Bone marrow aspirate smear
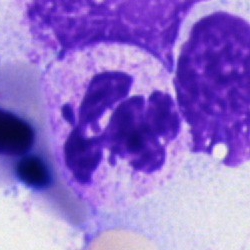
The morphological class is neutrophil (segmented).